Bone marrow smear. 250×250 px.
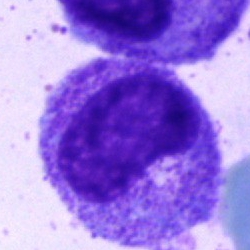
The classification is progranulocyte.